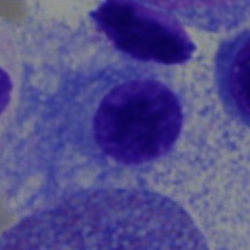 Cell: plasmacyte.